Bone marrow aspirate smear
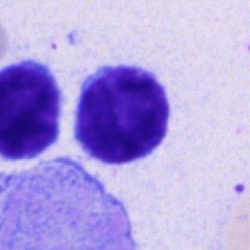
Specimen: bone marrow aspirate smear.
Cell type: lymphocyte.
Lineage: lymphoid.